Bone marrow aspirate smear · May-Grünwald-Giemsa/Pappenheim stain · cropped around one cell
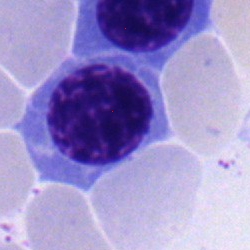 Q: What is shown here?
A: A nucleated red blood cell.